Pappenheim-stained · bone marrow aspirate smear — 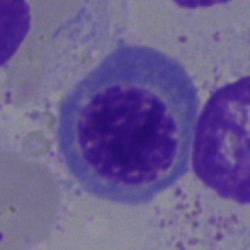

The cell type is erythroblast.